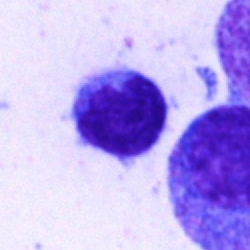
Q: What cell is this?
A: This is a lymphocyte.